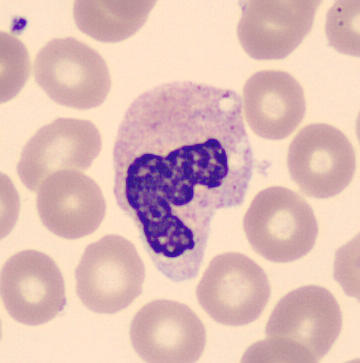Morphology → polymorphonuclear neutrophil.